Bone marrow smear · cropped around one cell
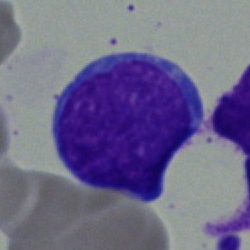Morphological class = blast cell.